250 by 250 pixels. Pappenheim-stained. Bone marrow smear.
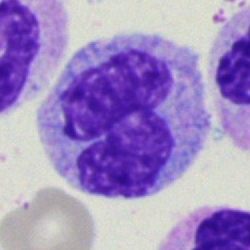 This is a monocyte.